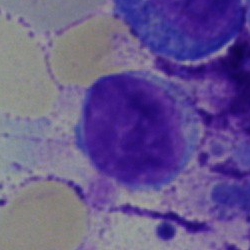Specimen: bone marrow smear.
Classification: lymphocyte.
Lineage: lymphoid.